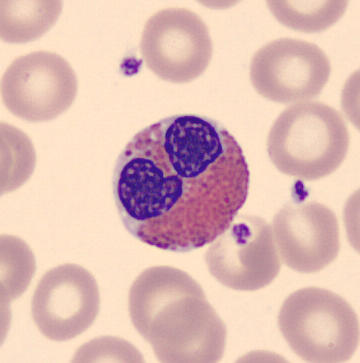Peripheral blood film, cell at the center — eosinophil.